40× objective, oil immersion · single-cell crop · bone marrow aspirate smear — 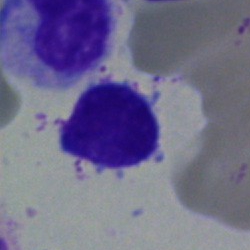
A lymphocyte.